Bone marrow aspirate smear: 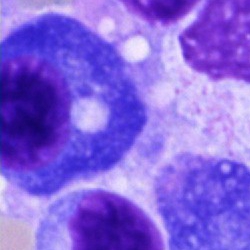 Q: What cell is this?
A: This is a plasmacyte.